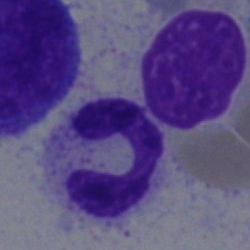
Morphology consistent with a neutrophil (segmented).